Brightfield microscopy, 40× oil immersion · bone marrow aspirate smear — 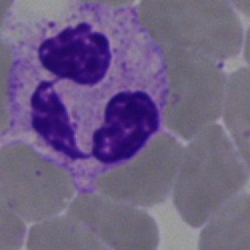The cell shown is a polymorphonuclear neutrophil.